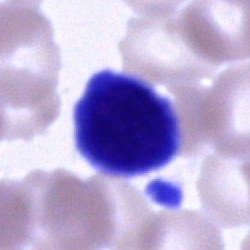

Classification: unidentifiable cell.